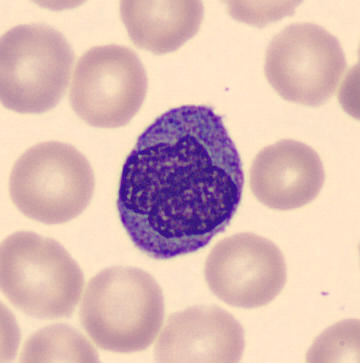 Preparation: May-Grünwald-Giemsa-stained. Peripheral blood film. Morphology consistent with a monocyte.